40× oil immersion · 250×250 · bone marrow smear:
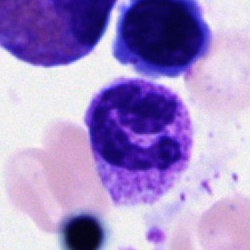Impression → polymorphonuclear neutrophil.